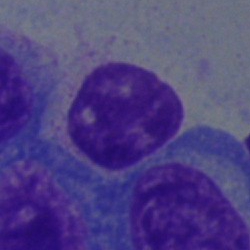Morphology — blast.